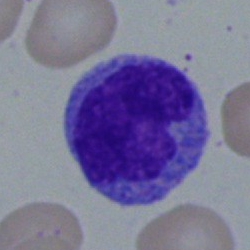 Q: What type of cell is this?
A: It is a monocyte.